Bone marrow smear.
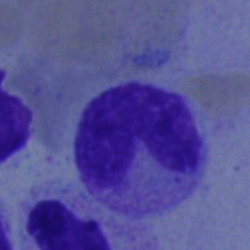Cell type: band neutrophil.